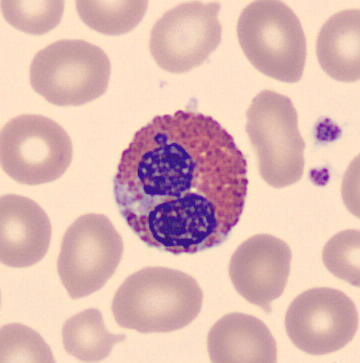

Cell: eosinophil.